Bone marrow aspirate smear: 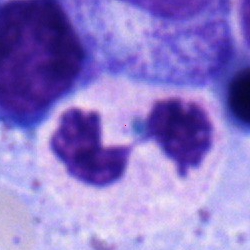
Impression → polymorphonuclear neutrophil.